Peripheral blood film. M8 digital microscope (Precipoint), 100× oil immersion. Romanowsky-type stain.
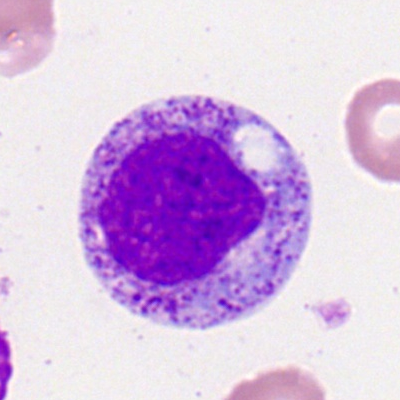

Cell at the center identified as a myelocyte.